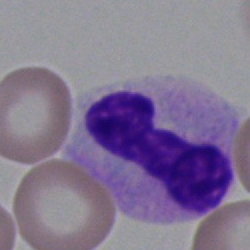
Cell type = band-form neutrophil.